Bone marrow smear
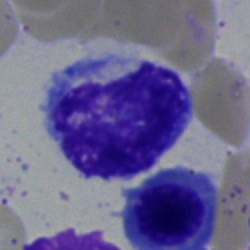Showing a lymphocyte.